40× oil immersion · MGG-stained · bone marrow aspirate smear — 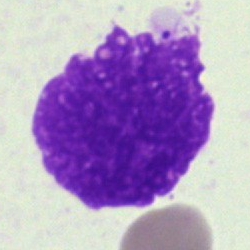 Q: What is shown here?
A: An artifact.